Bone marrow smear
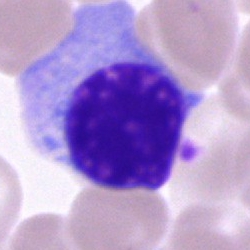 Q: Identify the cell.
A: Nucleated red blood cell.